40× oil immersion · bone marrow smear — 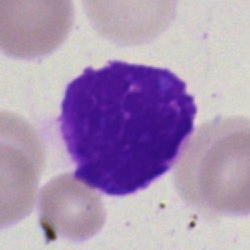

{"cell_type": "artefact"}